Bone marrow smear
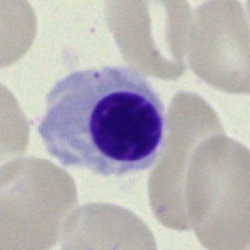 Impression — nucleated red cell.